Bone marrow aspirate smear: 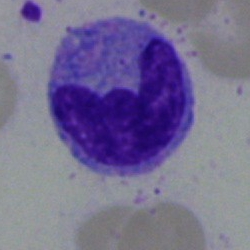 The cell shown is a monocyte.